Bone marrow aspirate smear
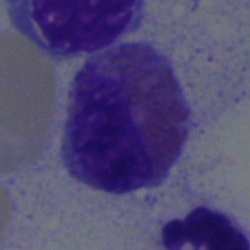Eosinophil.